Bone marrow aspirate smear — 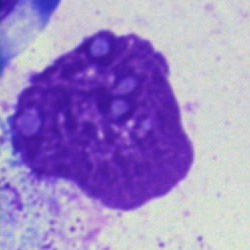
The cell shown is an artifact.